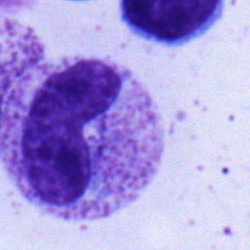 Q: What cell is this?
A: A metamyelocyte.